Bone marrow aspirate smear. May-Grünwald-Giemsa/Pappenheim stain:
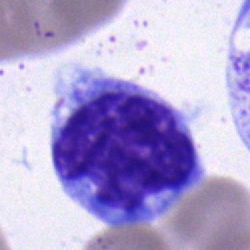

The cell type is monocyte.